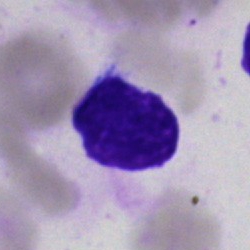

A lymphocyte on a bone marrow smear.